Cell of interest centered in the field · bone marrow smear.
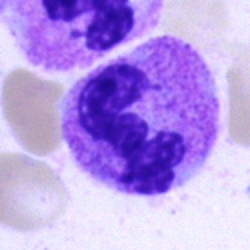

Impression → neutrophil (segmented).